Bone marrow smear: 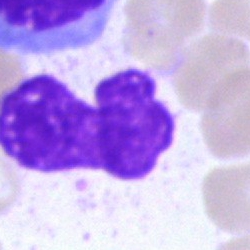Artefact.